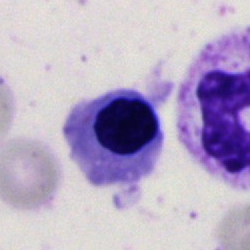
Q: What cell is this?
A: It is a normoblast.